Brightfield, 40× oil-immersion objective. Bone marrow aspirate smear:
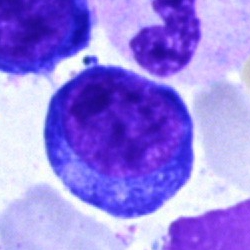

The cell type is pronormoblast.